Bone marrow aspirate smear · 250 by 250 pixels · MGG-stained: 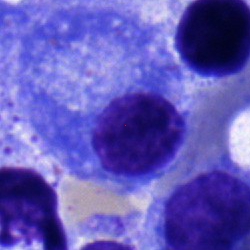

Morphological class — plasma cell.